Bone marrow aspirate smear — 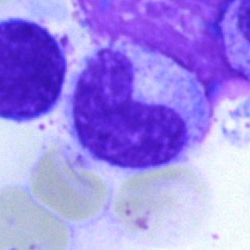Q: Which cell type is shown here?
A: Neutrophil (band).